Bone marrow aspirate smear — 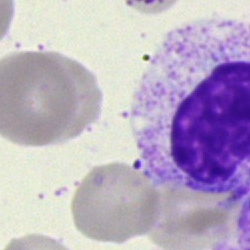

Specimen: bone marrow aspirate smear.
Morphological class: myelocyte.
Lineage: myeloid.